400×400 px · peripheral blood film.
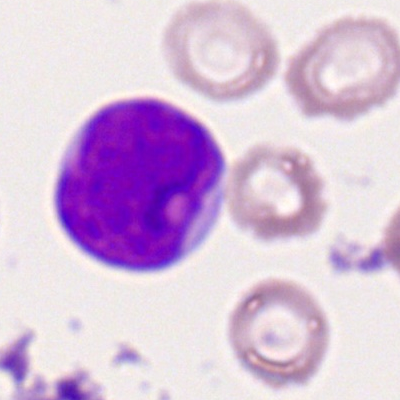 {"cell_type": "myeloid blast", "lineage": "myeloid"}